Bone marrow aspirate smear · 40× objective, oil immersion — 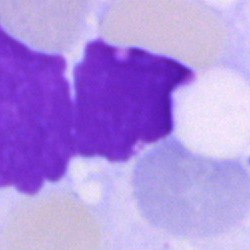
Cell at the center identified as an artefact.